250×250; bone marrow smear; cell of interest centered in the field
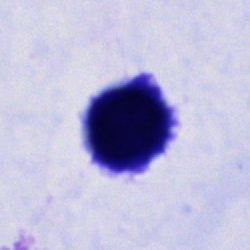
Showing an unidentifiable cell.